M8 digital microscope (Precipoint), 100× oil immersion · peripheral blood film
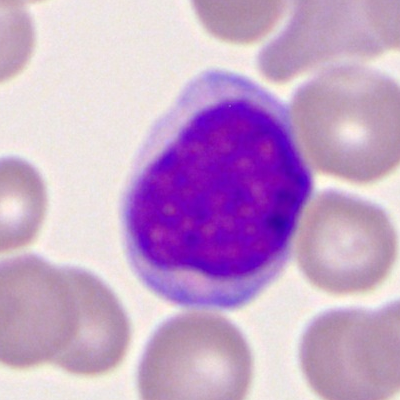 Morphology consistent with a myeloblast.